Single-cell crop · bone marrow smear · 40× oil immersion.
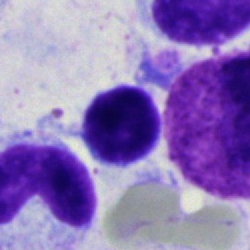 Cell: lymphocyte.